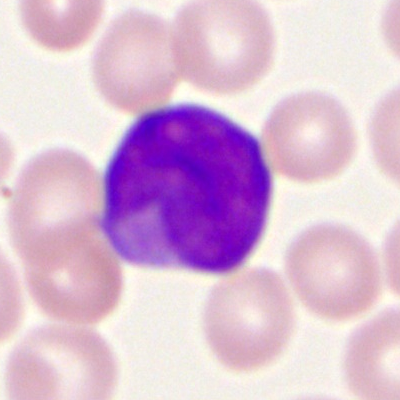The cell shown is a myeloid blast.